Bone marrow aspirate smear; May-Grünwald-Giemsa/Pappenheim stain: 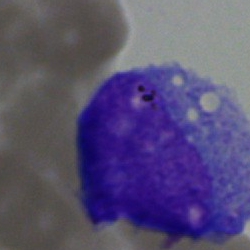Morphology → blast.